Bone marrow aspirate smear — 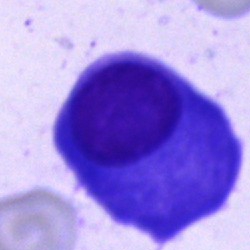
Plasmacyte.